Bone marrow smear
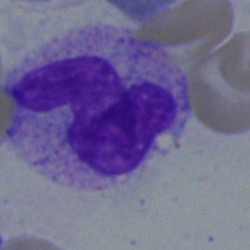

The cell type is stab cell.